Bone marrow smear — 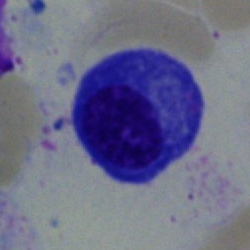
Morphology consistent with a plasma cell.